Bone marrow smear; Pappenheim-stained.
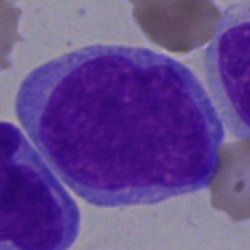
Cell type = blast cell.